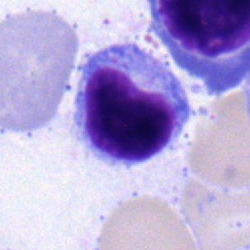 Showing a lymphocyte.